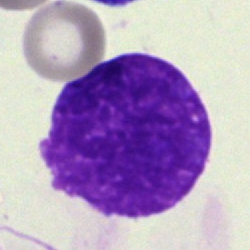This is an artefact.